Bone marrow aspirate smear.
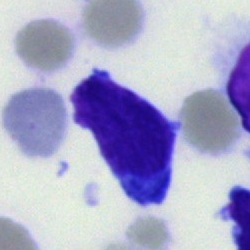 Morphology — blast.